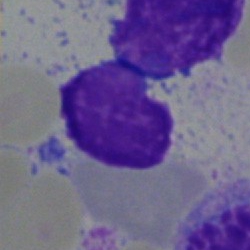

Artefact.